Bone marrow smear. Image size 250×250: 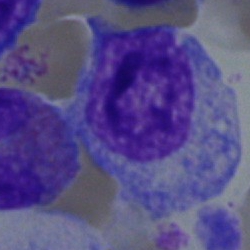
Cell at the center identified as a myelocyte.